Cropped around one cell. Brightfield, 40× oil-immersion objective. Bone marrow smear — 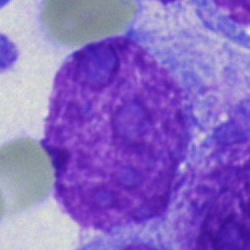

Morphological class = artefact.